Bone marrow aspirate smear: 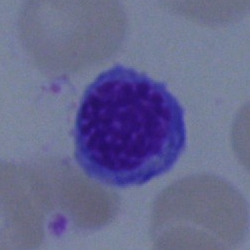

The cell shown is a normoblast.